40× objective, oil immersion · bone marrow aspirate smear: 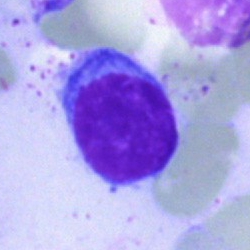
Cell at the center identified as a lymphocyte.